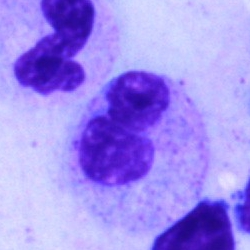

Classification — band neutrophil.